Bone marrow aspirate smear — 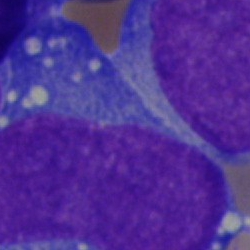
Morphological class — blast cell.